Bone marrow aspirate smear:
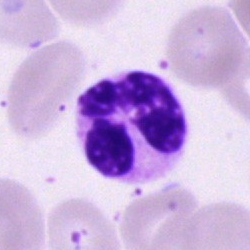
Neutrophil (segmented).